Bone marrow smear; brightfield microscopy, 40× oil immersion; single-cell crop — 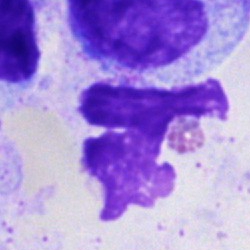
The cell shown is an artefact.